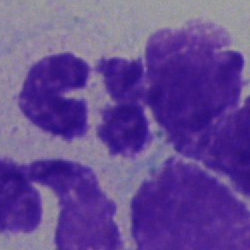Single-cell crop from a bone marrow smear: segmented neutrophil.